Bone marrow smear
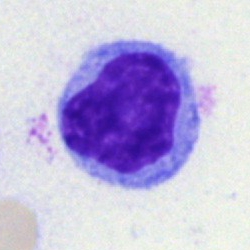Showing a lymphocyte.